Single-cell crop · bone marrow smear · 40× oil immersion
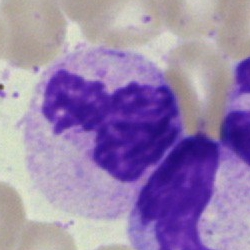 Morphological class: segmented neutrophil.